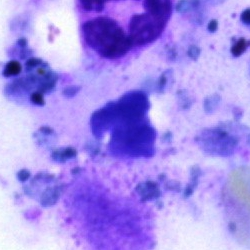 Cell at the center identified as an artefact.